Bone marrow aspirate smear; MGG-stained: 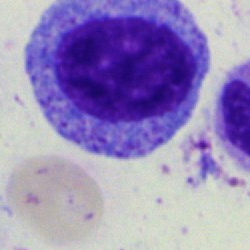

This is a promyelocyte.